Brightfield microscopy, 40× oil immersion · bone marrow smear
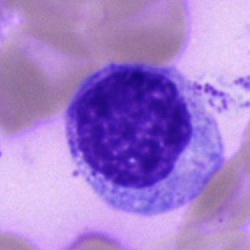 Classification — myelocyte.